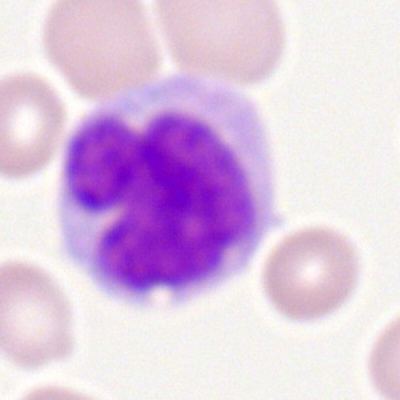 Monocyte.